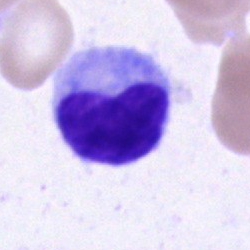Cell: lymphocyte.